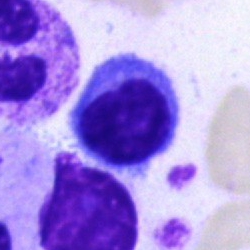 Cell — lymphocyte.